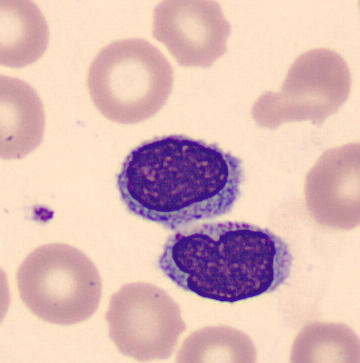

Peripheral blood film. Cell at the center identified as a lymphocyte.